Peripheral blood smear — 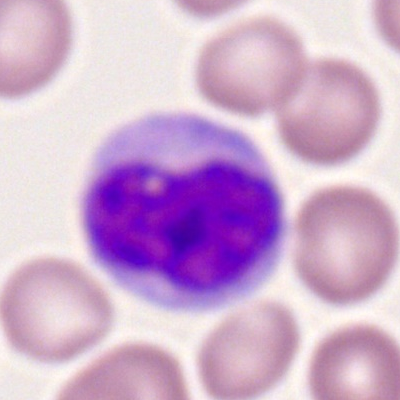
{"cell_type": "monocyte", "lineage": "myeloid"}